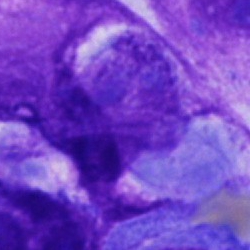

Specimen: bone marrow smear.
Classification: other cell.